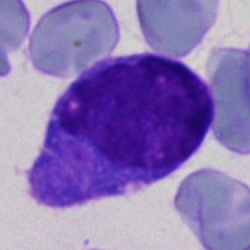

Cell: blast.